Cropped around one cell. Bone marrow smear.
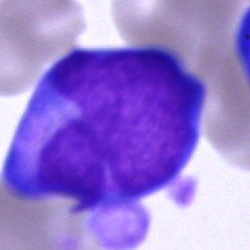
Morphology — blast.